Romanowsky stain; single-cell crop; peripheral blood film
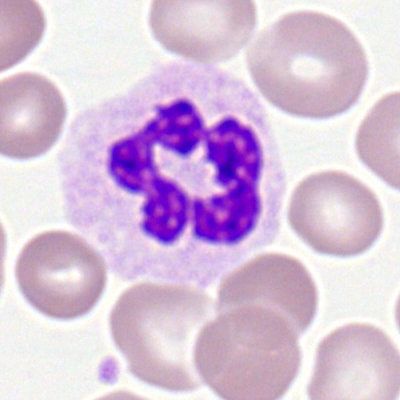
Segmented neutrophil.